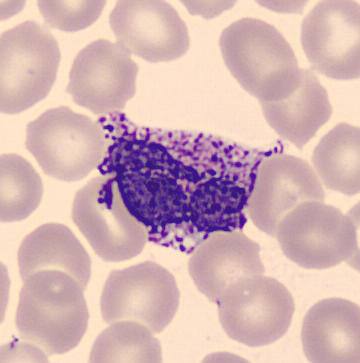 A basophil on a peripheral blood smear.